Bone marrow aspirate smear — 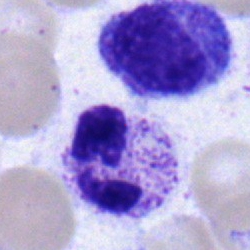

Morphological class — segmented neutrophil.